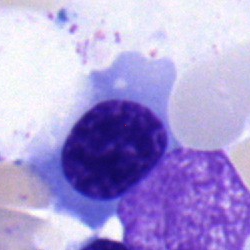

Q: Which cell type is shown here?
A: A normoblast.